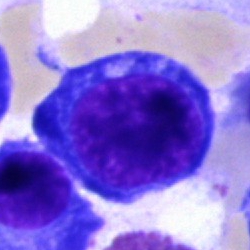
Q: What type of cell is this?
A: Normoblast.